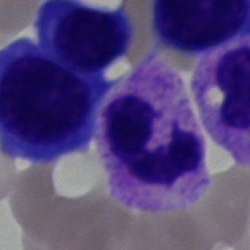
Cell type: normoblast.